May-Grünwald-Giemsa stain; single-cell crop; bone marrow aspirate smear:
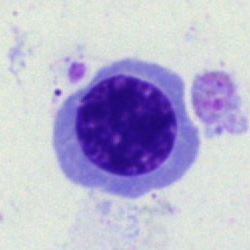 Specimen: bone marrow aspirate smear.
Cell type: normoblast.
Lineage: erythroid.